Peripheral blood smear — 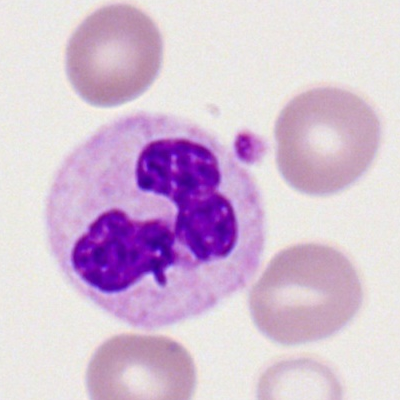Cell at the center identified as a polymorphonuclear neutrophil.